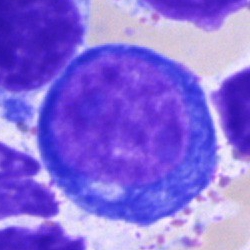The morphological class is pronormoblast.